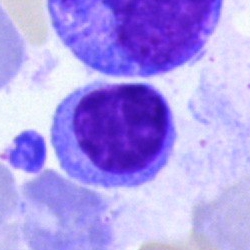
Specimen: bone marrow aspirate smear.
Cell: lymphocyte.
Lineage: lymphoid.